Bone marrow smear.
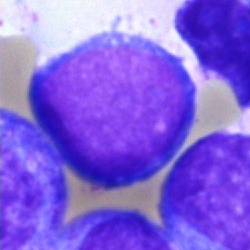Cell at the center identified as a blast.